Bone marrow aspirate smear
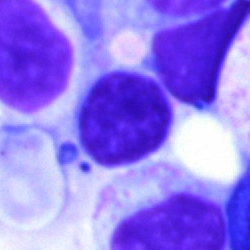
Specimen: bone marrow aspirate smear.
Morphological class: lymphocyte.